Bone marrow smear:
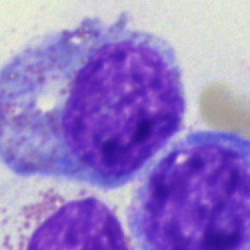
Showing a myelocyte.